Bone marrow smear
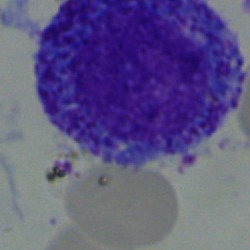

Q: What cell is this?
A: This is a promyelocyte.